May-Grünwald-Giemsa/Pappenheim stain; 40× objective, oil immersion; bone marrow aspirate smear
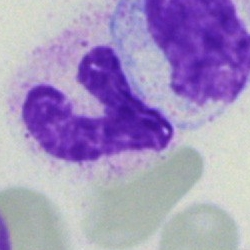
Cell: segmented neutrophil.